Bone marrow smear: 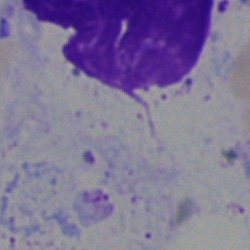

Impression — artifact.